Bone marrow aspirate smear.
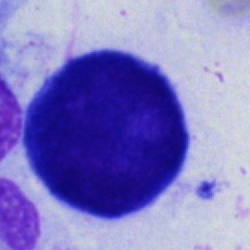

Morphological class = pronormoblast.